Bone marrow smear:
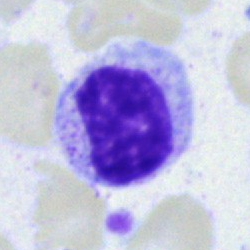Q: What type of cell is this?
A: This is a myelocyte.